Bone marrow smear — 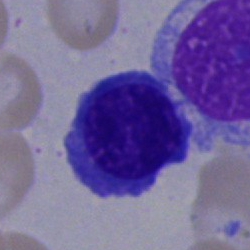Erythroblast.